Bone marrow aspirate smear
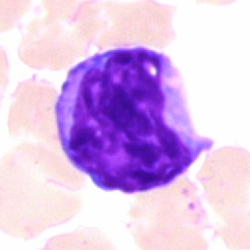 Q: What is the morphological classification of this cell?
A: A lymphocyte.